Image size 250×250; bone marrow aspirate smear; Pappenheim-stained:
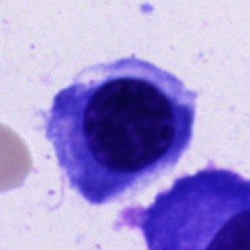
Cell type = normoblast.